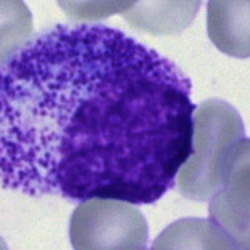

The cell shown is a myelocyte.